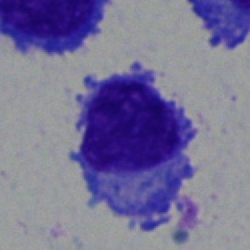
Specimen: bone marrow aspirate smear.
Morphological class: plasmacyte.
Lineage: lymphoid.